MGG-stained. Bone marrow smear — 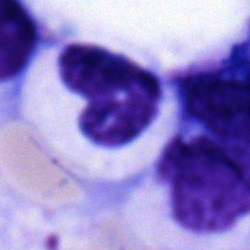
Showing a neutrophil (band).